MGG-stained. 40× oil immersion. Bone marrow aspirate smear
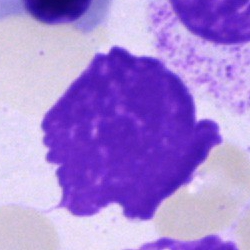The cell shown is an artefact.